Bone marrow aspirate smear:
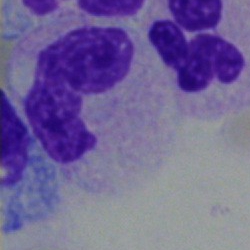

Q: What type of cell is this?
A: A band-form neutrophil.